Cropped around one cell · peripheral blood smear
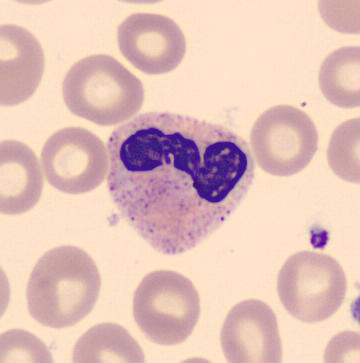
A polymorphonuclear neutrophil.